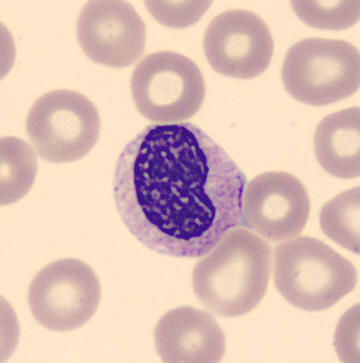
Peripheral blood smear.

Impression → metamyelocyte.